Cropped around one cell; 250 by 250 pixels; bone marrow aspirate smear.
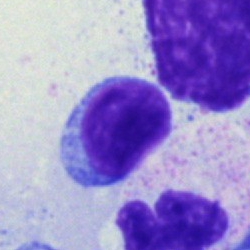 Q: What is shown here?
A: Lymphocyte.